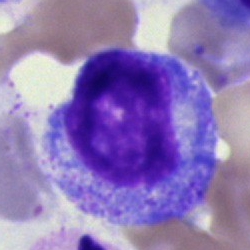

Cell at the center identified as a progranulocyte.